Bone marrow aspirate smear · 40× oil immersion — 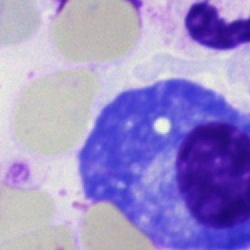Plasmacyte.